Single-cell crop · peripheral blood film · 100× objective, oil immersion.
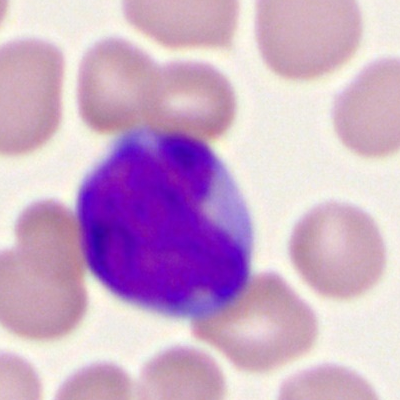 Specimen: peripheral blood film.
Cell type: myeloblast.
Lineage: myeloid.